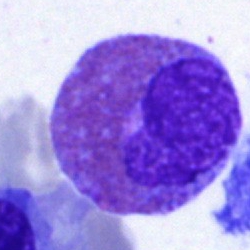
Cell: eosinophilic granulocyte.